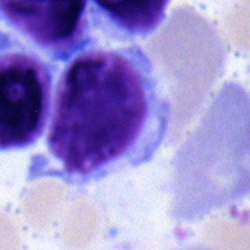
Q: What cell is this?
A: This is a lymphocyte.